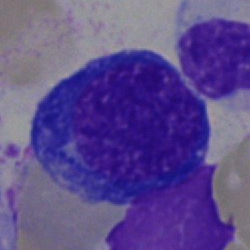Q: What cell is this?
A: Nucleated red cell.